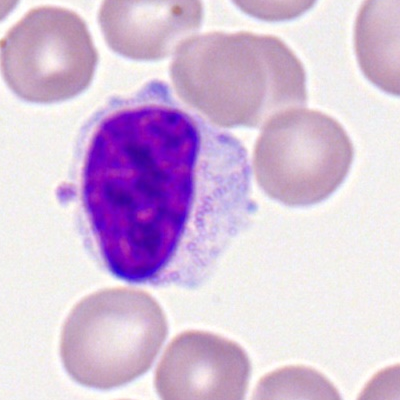 {"cell_type": "lymphocyte", "lineage": "lymphoid"}